Bone marrow aspirate smear
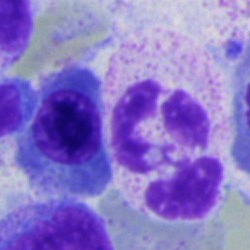 The cell shown is a neutrophil (segmented).